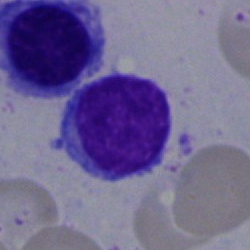

Classification = lymphocyte.